Bone marrow smear. 40× objective, oil immersion. May-Grünwald-Giemsa/Pappenheim stain:
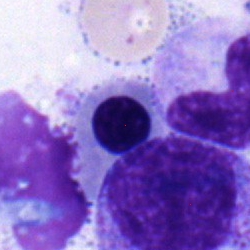
Specimen: bone marrow aspirate smear.
Morphological class: nucleated red blood cell.
Lineage: erythroid.